Bone marrow smear; May-Grünwald-Giemsa/Pappenheim stain:
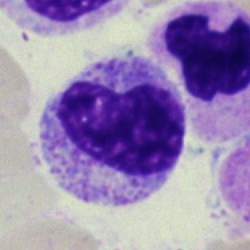 Specimen: bone marrow aspirate smear.
Classification: neutrophil (band).
Lineage: myeloid.